Bone marrow aspirate smear:
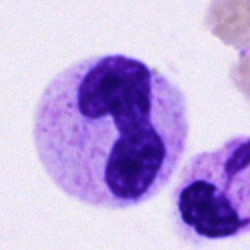 The classification is band neutrophil.